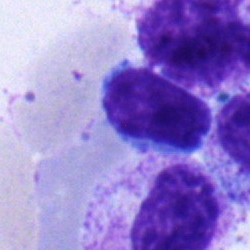 Cell type — lymphocyte.